Bone marrow smear · brightfield, 40× oil-immersion objective:
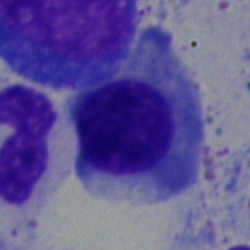
Q: Identify the cell.
A: This is a nucleated red cell.